Cropped around one cell. Bone marrow smear
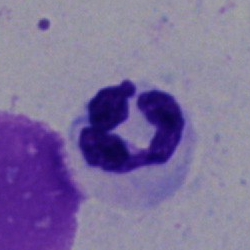

The cell shown is a neutrophil (segmented).